Bone marrow aspirate smear; MGG-stained; cell of interest centered in the field
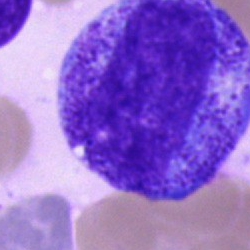

Q: What is shown here?
A: Promyelocyte.